40× objective, oil immersion; bone marrow smear.
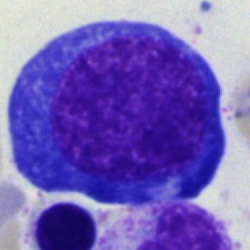 A pronormoblast.